Single-cell crop; bone marrow aspirate smear: 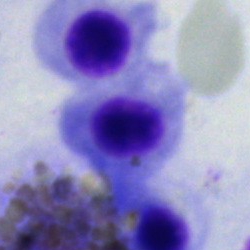 Q: What cell is this?
A: It is a nucleated red cell.